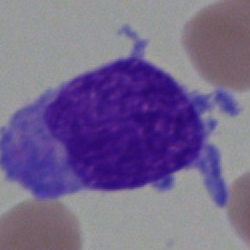
The morphological class is blast.